Bone marrow aspirate smear: 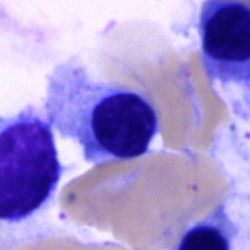 Q: What is the morphological classification of this cell?
A: Erythroblast.